Bone marrow smear — 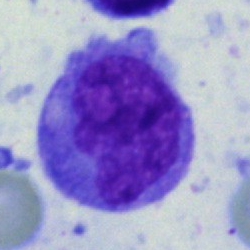

Morphological class — monocyte.